Bone marrow smear.
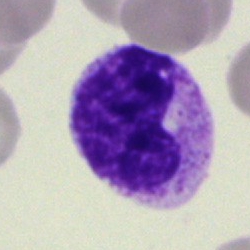
Morphology consistent with a metamyelocyte.